Bone marrow aspirate smear: 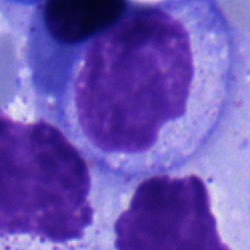The classification is erythroblast.